Bone marrow smear
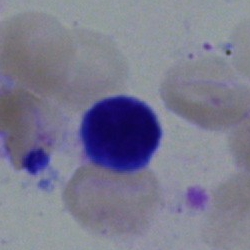 Specimen: bone marrow smear.
Classification: lymphocyte.
Lineage: lymphoid.